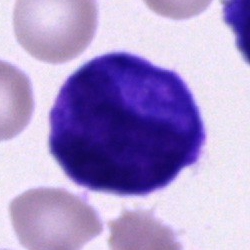
An unidentifiable cell.